Bone marrow smear — 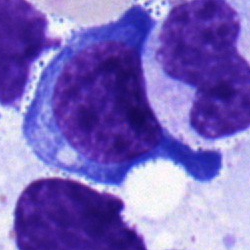Q: Identify the cell.
A: A nucleated red blood cell.